Bone marrow smear:
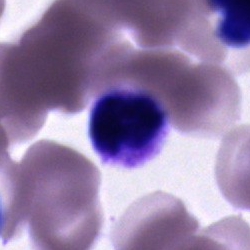

The morphological class is unidentifiable cell.